Bone marrow smear: 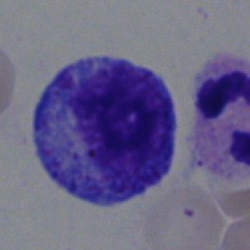Morphology consistent with a progranulocyte.